Bone marrow aspirate smear
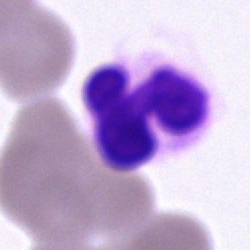
Specimen: bone marrow smear.
Cell type: neutrophil (segmented).